Bone marrow smear; cell of interest centered in the field; May-Grünwald-Giemsa/Pappenheim stain.
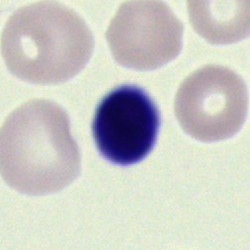{"cell_type": "lymphocyte", "lineage": "lymphoid"}